Bone marrow aspirate smear:
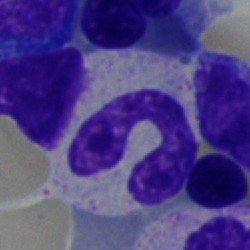Specimen: bone marrow smear.
Cell type: band-form neutrophil.